MGG-stained; bone marrow aspirate smear — 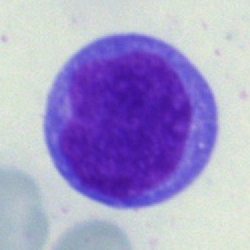 The classification is monocyte.